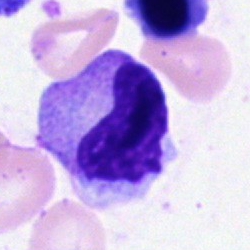Impression — stab cell.